Bone marrow smear: 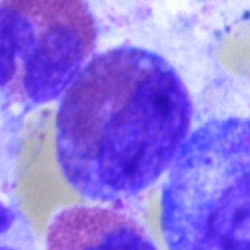 Morphological class: eosinophil.